May-Grünwald-Giemsa/Pappenheim stain; bone marrow aspirate smear.
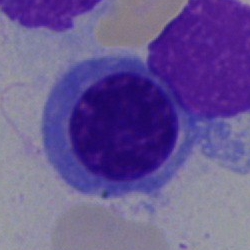 Specimen: bone marrow aspirate smear.
Morphological class: erythroblast.